Bone marrow aspirate smear · brightfield, 40× oil-immersion objective · field centered on one cell: 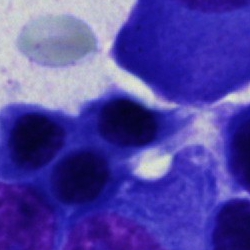
Q: What is shown here?
A: It is an artefact.